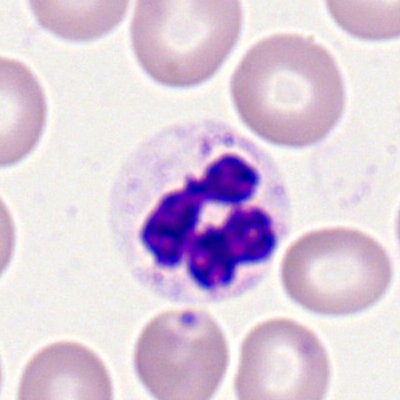Q: What type of cell is this?
A: It is a segmented neutrophil.